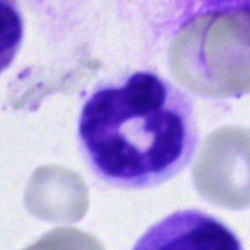A segmented neutrophil on a bone marrow smear.